Bone marrow aspirate smear; 250×250 px; brightfield microscopy, 40× oil immersion — 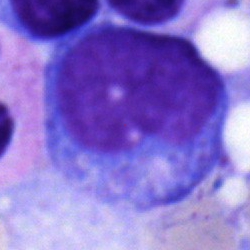A progranulocyte.